Bone marrow aspirate smear — 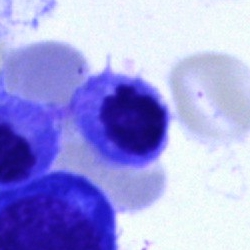
Nucleated red cell.